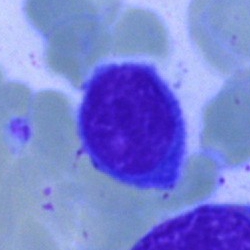

Bone marrow aspirate smear, cell at the center — lymphocyte.